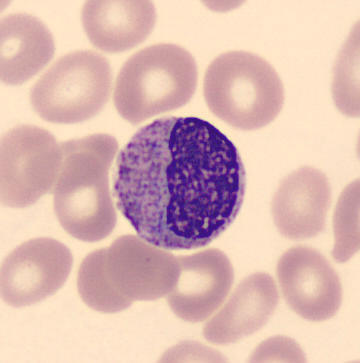Preparation: Peripheral blood smear.
Q: What type of cell is this?
A: A metamyelocyte.